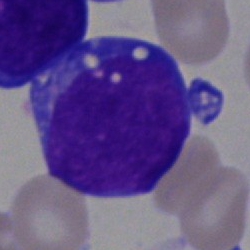A blast cell.